40× objective, oil immersion; bone marrow smear; cropped around one cell
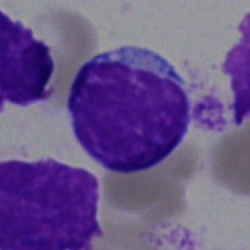
This is a lymphocyte.